Bone marrow smear; 250×250 px; cropped around one cell — 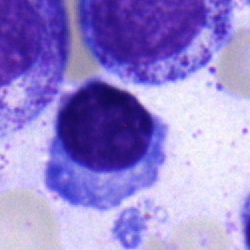 {"cell_type": "plasmacyte", "lineage": "lymphoid"}